Peripheral blood film
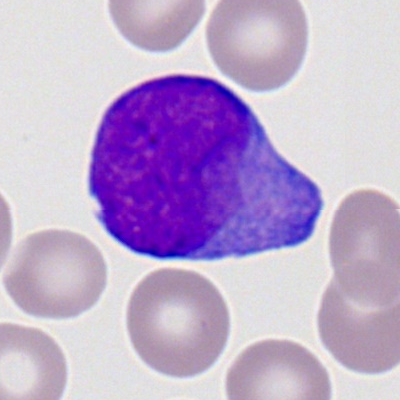

Morphology consistent with a myeloblast.